Field centered on one cell; peripheral blood smear
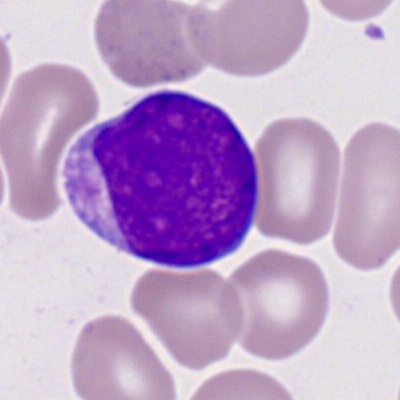Morphology → myeloid blast.